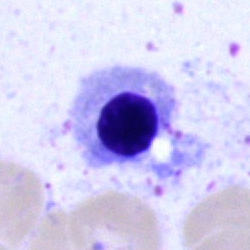
Specimen: bone marrow aspirate smear.
Cell: nucleated red cell.
Lineage: erythroid.